Image size 250×250. Bone marrow smear.
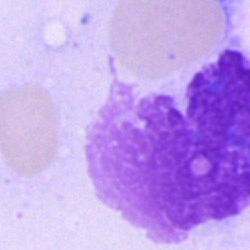 Artefact.